Bone marrow aspirate smear.
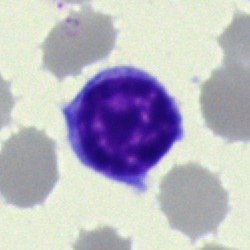 Q: What type of cell is this?
A: A lymphocyte.